MGG-stained; bone marrow aspirate smear
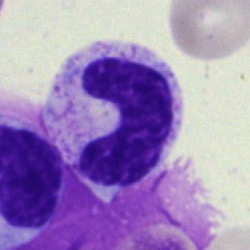

Morphology consistent with a stab cell.